Bone marrow smear — 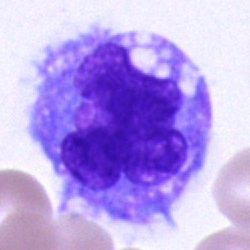
Q: What type of cell is this?
A: A monocyte.